Bone marrow aspirate smear.
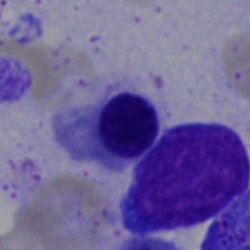
Impression → nucleated red cell.